Bone marrow aspirate smear.
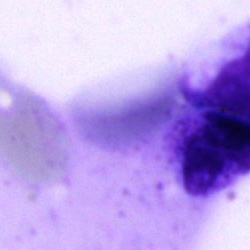
Cell at the center identified as an artefact.